Bone marrow smear · cropped around one cell · May-Grünwald-Giemsa stain
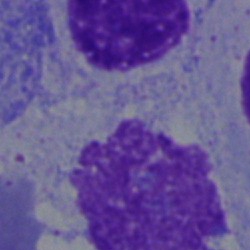

{"cell_type": "artefact"}